Peripheral blood smear; 400×400 px.
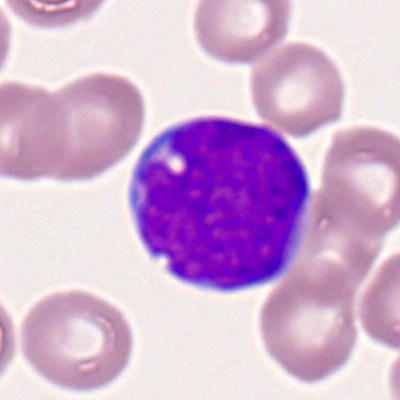
Specimen: peripheral blood film.
Classification: myeloblast.